MGG-stained · bone marrow aspirate smear — 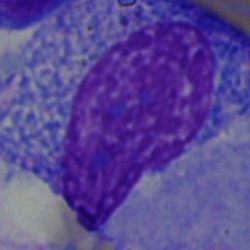 Showing a progranulocyte.